Bone marrow aspirate smear · 40× oil immersion · May-Grünwald-Giemsa/Pappenheim stain — 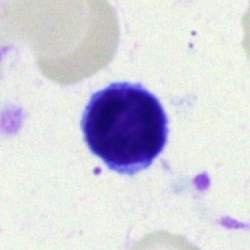Showing a lymphocyte.